Cropped around one cell. Peripheral blood smear. Romanowsky-type stain.
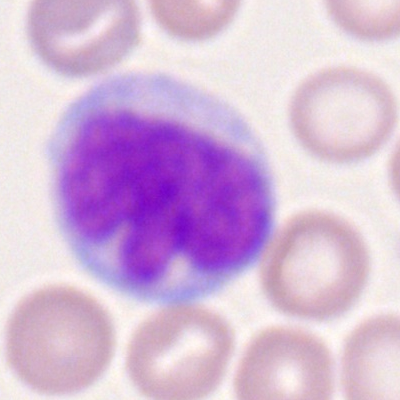Q: What is the morphological classification of this cell?
A: It is a monocyte.